Bone marrow smear
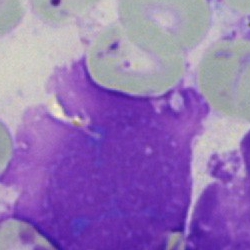 Artefact.